Cropped around one cell; bone marrow smear.
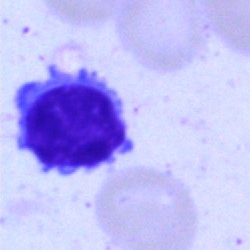 Morphological class = lymphocyte.